40× oil immersion; cropped around one cell; bone marrow aspirate smear
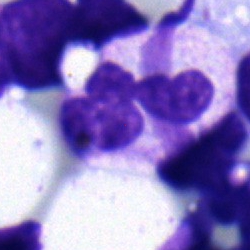

This is a segmented neutrophil.